Bone marrow smear:
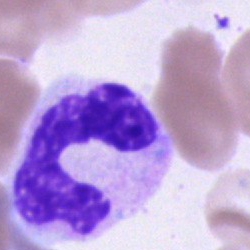
This is a neutrophil (band).